40× oil immersion; bone marrow smear — 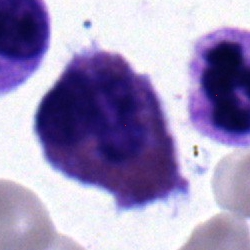Specimen: bone marrow smear.
Cell type: eosinophil.
Lineage: myeloid.